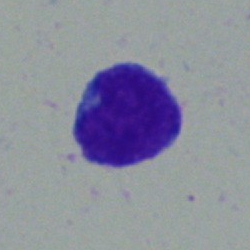
Morphological class — blast.